Bone marrow aspirate smear
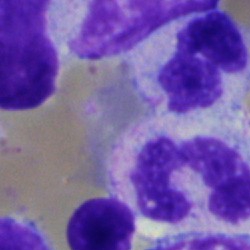Morphology consistent with a segmented neutrophil.